Bone marrow aspirate smear: 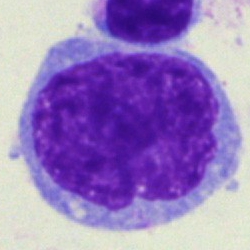
Morphology consistent with a blast.